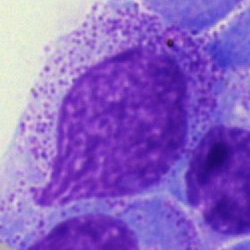Q: What type of cell is this?
A: Promyelocyte.